40× objective, oil immersion · bone marrow aspirate smear — 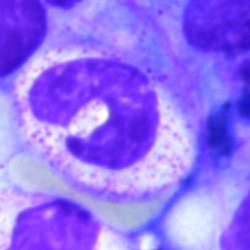 A band-form neutrophil.